Bone marrow aspirate smear — 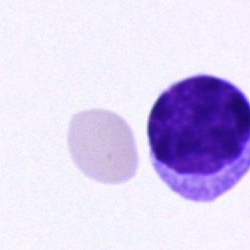Specimen: bone marrow smear.
Cell type: lymphocyte.